Romanowsky stain · peripheral blood film — 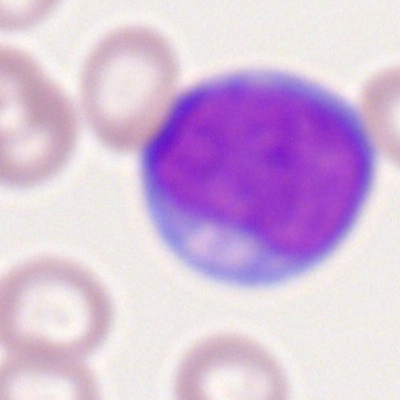
Cell type: myeloblast.